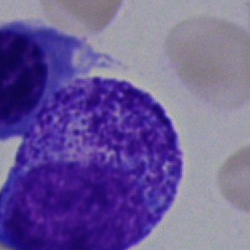

A progranulocyte on a bone marrow smear.